Bone marrow smear:
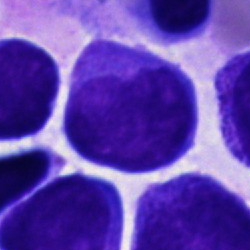

The cell shown is a blast.